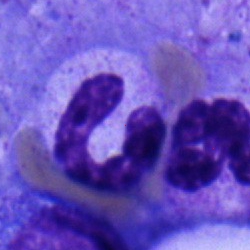 Cell: band-form neutrophil.